Bone marrow aspirate smear; Pappenheim-stained; brightfield, 40× oil-immersion objective: 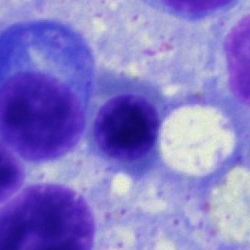Specimen: bone marrow smear.
Classification: nucleated red blood cell.
Lineage: erythroid.